Bone marrow smear — 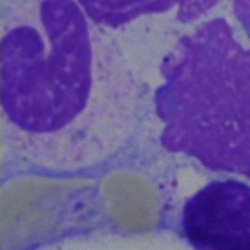
Specimen: bone marrow smear.
Classification: artifact.